MGG-stained · bone marrow smear · single-cell crop
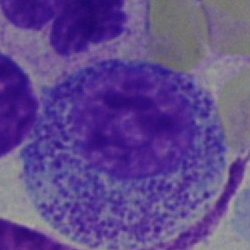 Specimen: bone marrow aspirate smear.
Morphological class: myelocyte.